40× oil immersion · bone marrow aspirate smear — 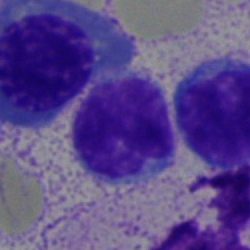 Q: What type of cell is this?
A: A lymphocyte.